Pappenheim-stained; bone marrow smear: 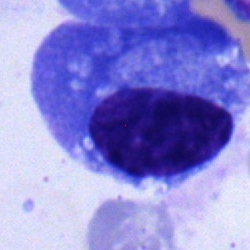

Specimen: bone marrow smear.
Classification: plasma cell.
Lineage: lymphoid.